Cropped around one cell · peripheral blood smear · image size 400×400
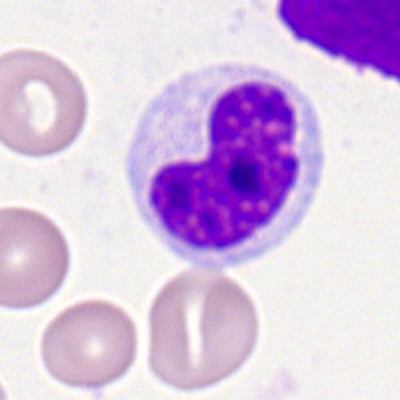 Classification: polymorphonuclear neutrophil.